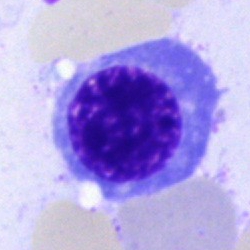Specimen: bone marrow aspirate smear.
Cell: erythroblast.
Lineage: erythroid.